Bone marrow aspirate smear: 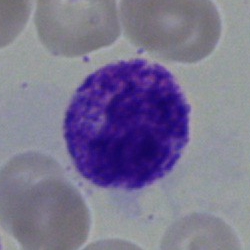

The cell is segmented neutrophil.